Bone marrow smear
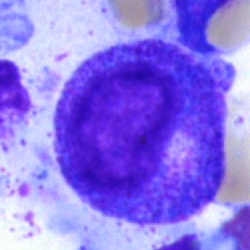

Morphological class — progranulocyte.